May-Grünwald-Giemsa stain. Bone marrow smear. Field centered on one cell.
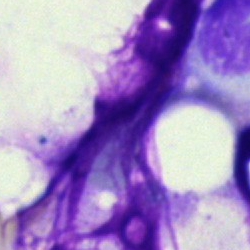

Q: What is shown here?
A: This is an artifact.